Bone marrow smear
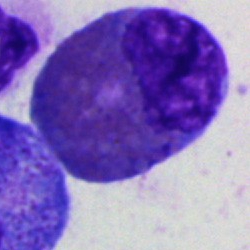
Classification — eosinophil.